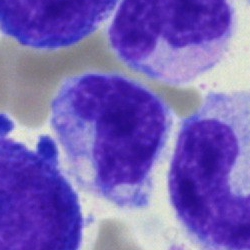
Q: Which cell type is shown here?
A: It is a monocyte.